MGG-stained. 250 by 250 pixels. Bone marrow smear.
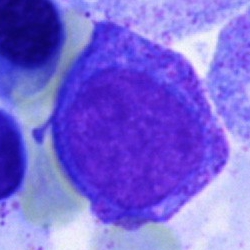
This is a progranulocyte.